Bone marrow smear:
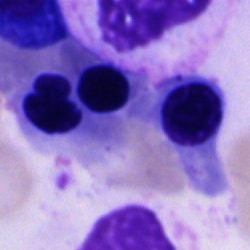

Q: What is shown here?
A: An unidentifiable cell.